May-Grünwald-Giemsa/Pappenheim stain. Bone marrow smear: 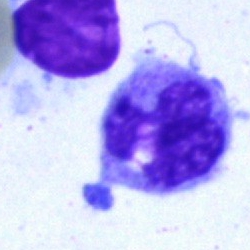

Cell at the center identified as a monocyte.